May-Grünwald-Giemsa stain · cell of interest centered in the field · bone marrow aspirate smear — 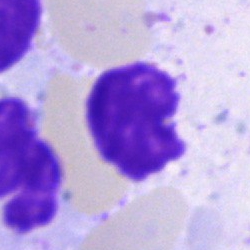

Q: What is shown here?
A: Artifact.